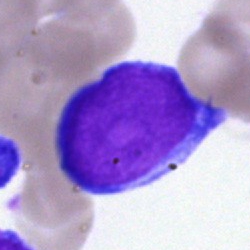Showing a blast.